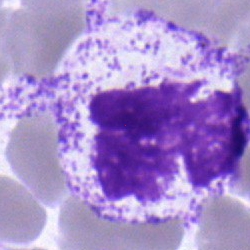

Morphology consistent with a segmented neutrophil.